Bone marrow smear: 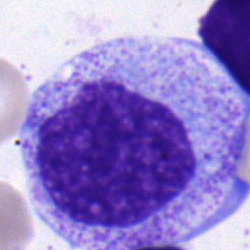 A myelocyte.